Cropped around one cell. Bone marrow aspirate smear:
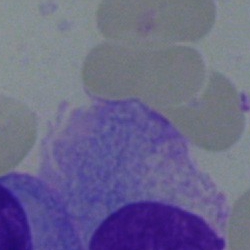
Specimen: bone marrow smear.
Cell type: plasmacyte.
Lineage: lymphoid.